Bone marrow aspirate smear: 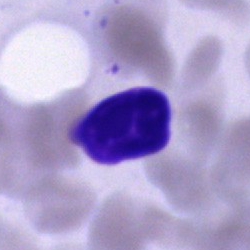

Showing an artefact.